Bone marrow aspirate smear. 250×250 — 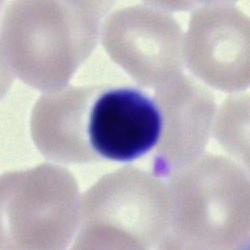
Cell at the center identified as a lymphocyte.